Bone marrow smear.
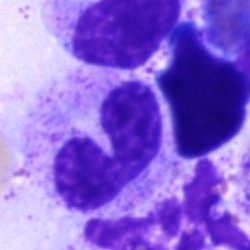

Morphological class = band neutrophil.